40× oil immersion · bone marrow smear.
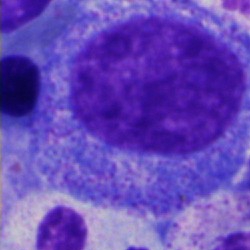

Cell at the center identified as a promyelocyte.